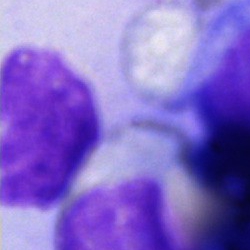

Single-cell crop from a bone marrow smear: unidentifiable cell.